Bone marrow smear; field centered on one cell; brightfield microscopy, 40× oil immersion:
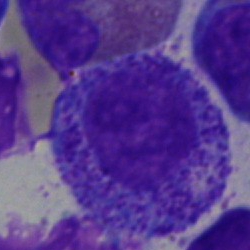

Q: What type of cell is this?
A: It is a progranulocyte.